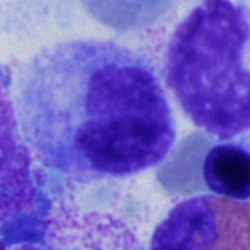 The cell shown is a monocyte.